Bone marrow aspirate smear
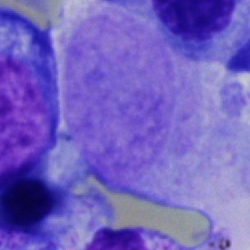 Cell: artifact.